Bone marrow smear — 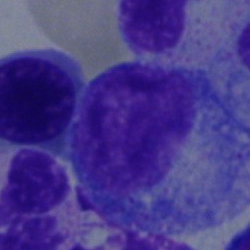
Q: What is shown here?
A: Promyelocyte.